Bone marrow aspirate smear; 250 by 250 pixels; brightfield, 40× oil-immersion objective:
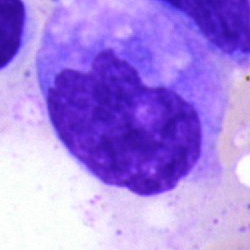
Q: Which cell type is shown here?
A: A monocyte.